Bone marrow aspirate smear. Brightfield, 40× oil-immersion objective:
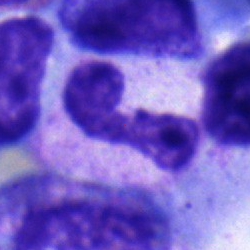

{"cell_type": "band neutrophil"}